Bone marrow aspirate smear.
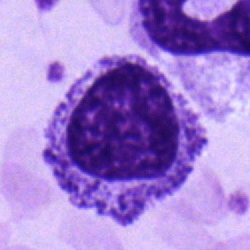
The morphological class is myelocyte.